40× oil immersion. Bone marrow aspirate smear:
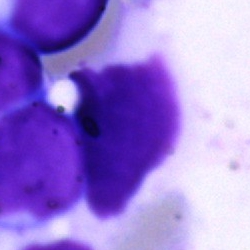 The morphological class is artefact.